Bone marrow smear
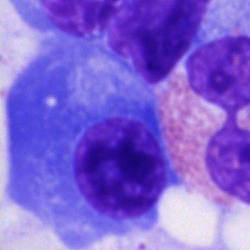 Morphology consistent with a plasma cell.